Image size 250×250. 40× oil immersion. Bone marrow smear
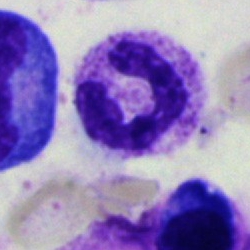

Cell at the center identified as a segmented neutrophil.